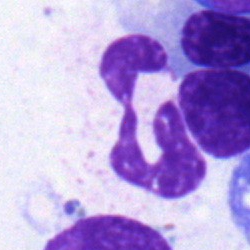Impression — neutrophil (segmented).